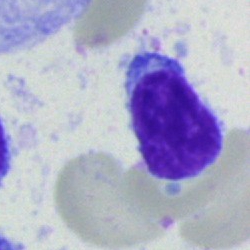 Q: What type of cell is this?
A: It is a lymphocyte.